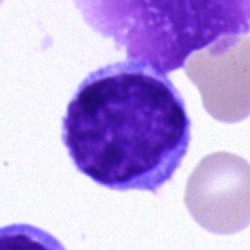Cell: lymphocyte.